Bone marrow aspirate smear: 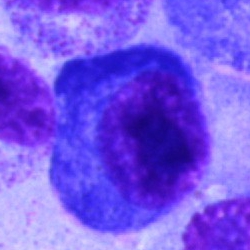Plasma cell.